Cell of interest centered in the field. Bone marrow aspirate smear:
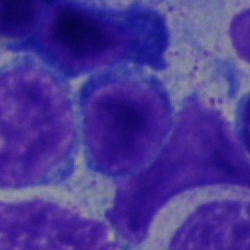

Cell type: lymphocyte.